Bone marrow smear: 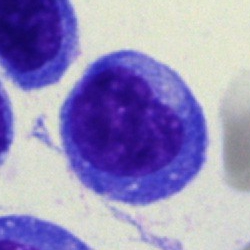

Morphological class = monocyte.